Image size 250×250. Bone marrow aspirate smear
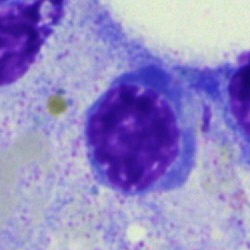 Q: What cell is this?
A: It is a nucleated red blood cell.